Bone marrow smear; 250×250 px: 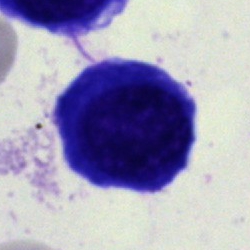
Q: What type of cell is this?
A: It is a nucleated red blood cell.